Bone marrow smear. Brightfield microscopy, 40× oil immersion. Pappenheim-stained — 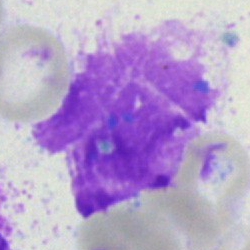

Artifact.